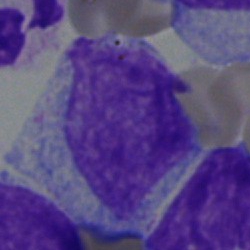 The cell type is myelocyte.